Bone marrow aspirate smear — 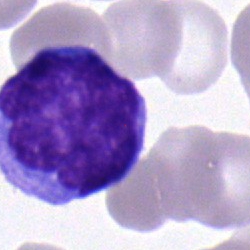Morphological class = monocyte.